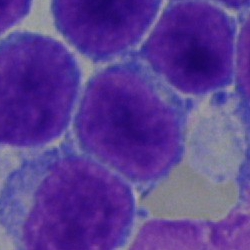 Showing a lymphocyte.